Bone marrow smear. Field centered on one cell. 40× oil immersion
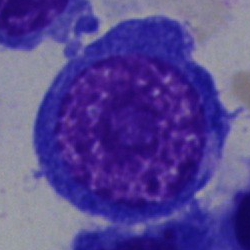Morphological class — nucleated red blood cell.